Field centered on one cell · brightfield microscopy, 40× oil immersion · bone marrow smear: 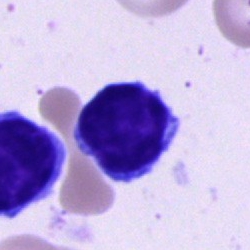
The cell shown is a lymphocyte.